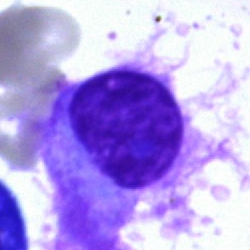 An artifact on a bone marrow smear.